Bone marrow smear:
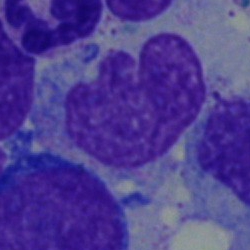

Classification = monocyte.